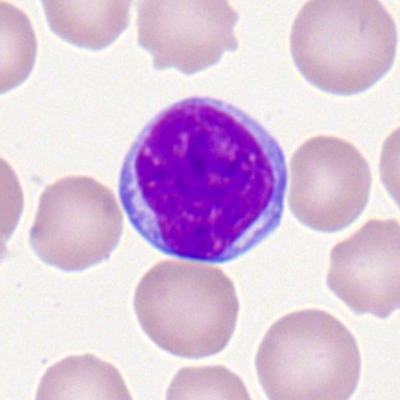Q: Identify the cell.
A: It is a typical lymphocyte.